Bone marrow smear: 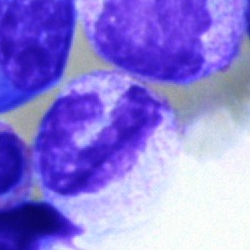
Impression — segmented neutrophil.